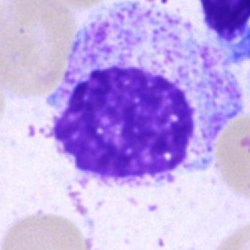
Classification — promyelocyte.